Romanowsky-type stain; cell of interest centered in the field; peripheral blood film
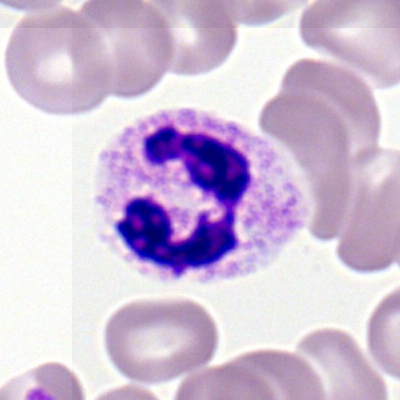
Morphological class = neutrophil (segmented).